Bone marrow aspirate smear:
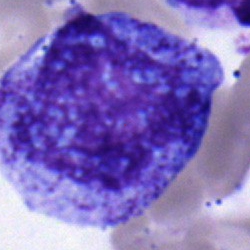
Morphological class — progranulocyte.